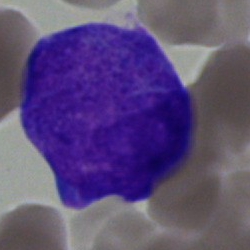

Cell type — blast.